Cell of interest centered in the field · bone marrow aspirate smear · brightfield, 40× oil-immersion objective: 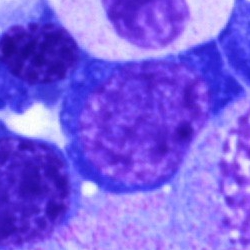
Classification — erythroblast.